Single-cell crop; bone marrow aspirate smear:
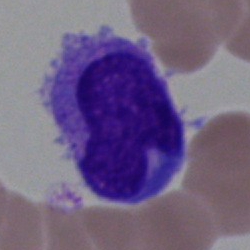Impression → monocyte.